Bone marrow aspirate smear
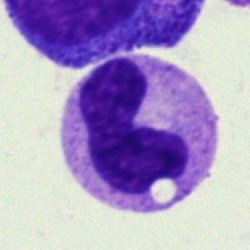

Cell at the center identified as a band neutrophil.